Bone marrow aspirate smear — 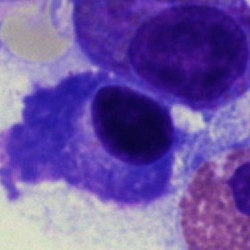

Cell at the center identified as a plasmacyte.